Brightfield, 40× oil-immersion objective. Bone marrow smear
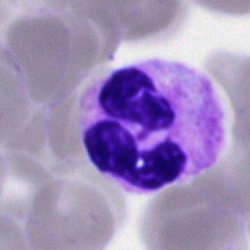
Segmented neutrophil.